Bone marrow aspirate smear: 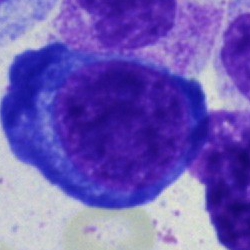 This is a proerythroblast.